Bone marrow smear · brightfield, 40× oil-immersion objective · single-cell crop.
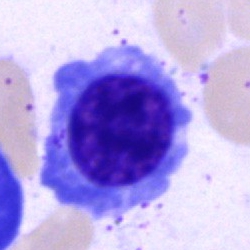
Morphological class: erythroblast.